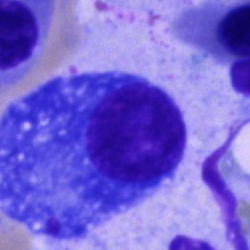

This is a plasma cell.